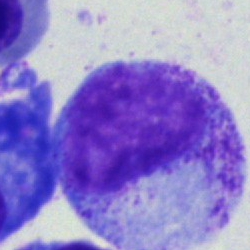 A metamyelocyte.